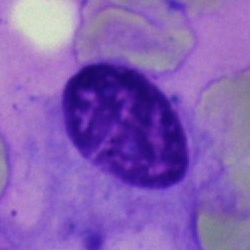 The cell is artifact.